Bone marrow smear.
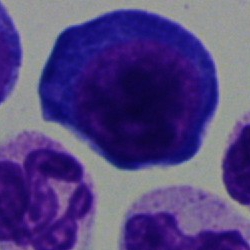 Q: Which cell type is shown here?
A: It is a proerythroblast.